Bone marrow aspirate smear: 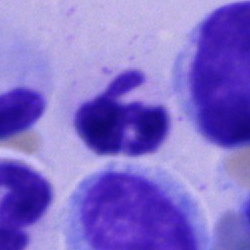
Morphological class: polymorphonuclear neutrophil.